Bone marrow smear. Cropped around one cell
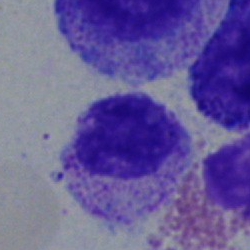

The cell shown is a myelocyte.